250 by 250 pixels · bone marrow smear · May-Grünwald-Giemsa/Pappenheim stain.
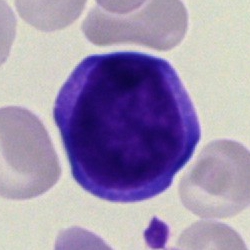Showing a lymphocyte.